Bone marrow aspirate smear; cropped around one cell — 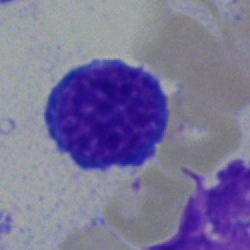 Morphology consistent with a lymphocyte.